Bone marrow smear:
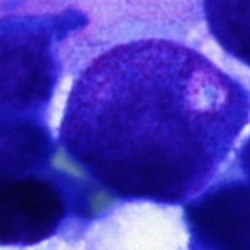The cell shown is a progranulocyte.